Peripheral blood smear; 100× oil immersion: 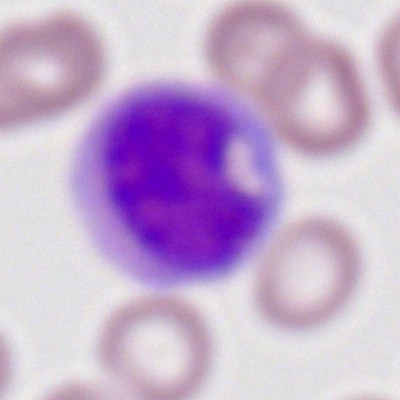

Cell — monocyte.